Peripheral blood smear; single-cell crop: 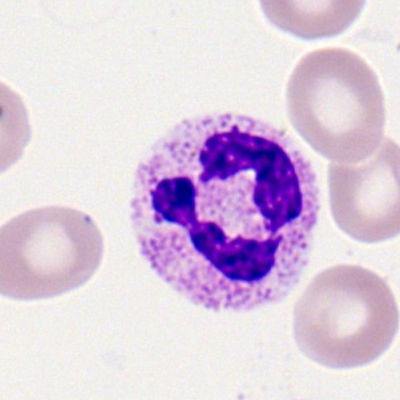

Morphology → neutrophil (segmented).